Bone marrow smear.
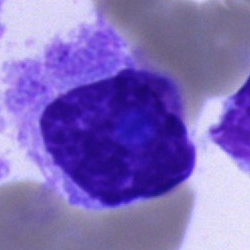This is an unidentifiable cell.